Bone marrow smear.
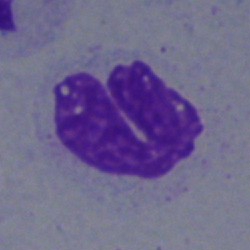Classification = artefact.